Bone marrow aspirate smear · cropped around one cell · May-Grünwald-Giemsa stain — 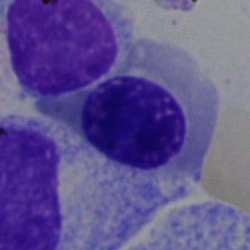Morphological class: erythroblast.